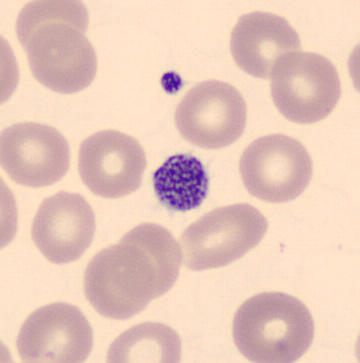 Impression — platelet (thrombocyte).